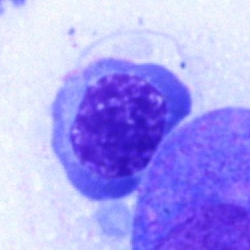 Impression — erythroblast.